40× oil immersion; bone marrow smear; 250 by 250 pixels.
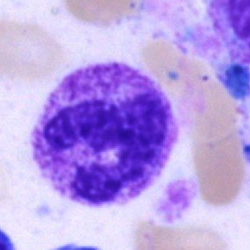
Cell: polymorphonuclear neutrophil.